Peripheral blood film. 360×363 px. Cropped around one cell.
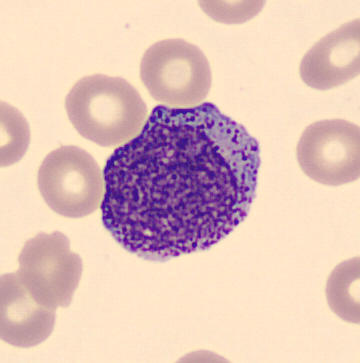
Impression — promyelocyte.